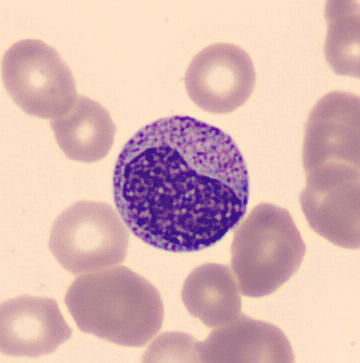 Peripheral blood smear.
Morphology consistent with a myelocyte.